Bone marrow aspirate smear
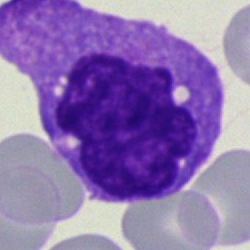 Showing a monocyte.